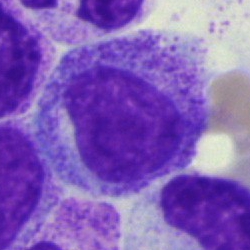

Single-cell crop from a bone marrow smear: eosinophilic granulocyte.